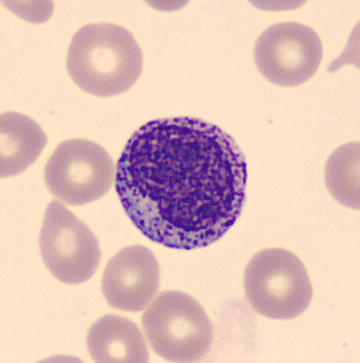This is a myelocyte.